Field centered on one cell · CellaVision DM96 · peripheral blood film — 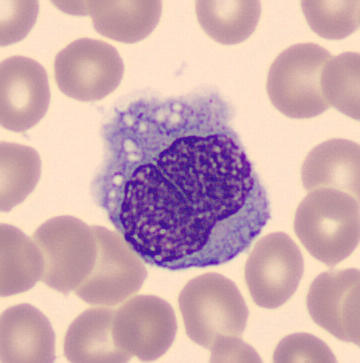 Showing a monocyte.